Bone marrow aspirate smear — 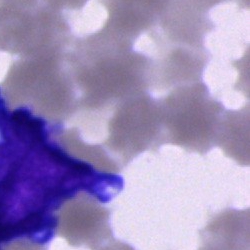The classification is blast cell.